Bone marrow smear
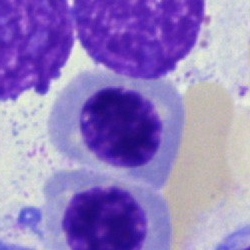 Specimen: bone marrow smear.
Cell: normoblast.